Bone marrow smear.
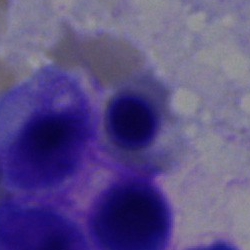

Morphology consistent with a nucleated red blood cell.